Bone marrow smear; 250×250 — 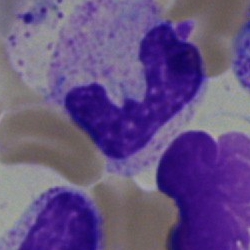

Band neutrophil.